Bone marrow smear — 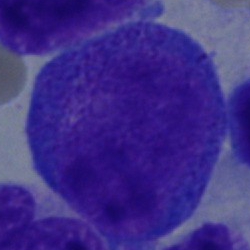

A promyelocyte.